Bone marrow aspirate smear:
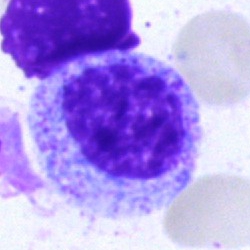

Cell type — myelocyte.